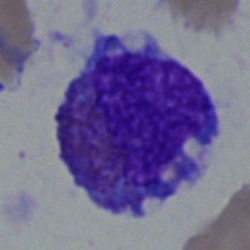 This is an eosinophil.